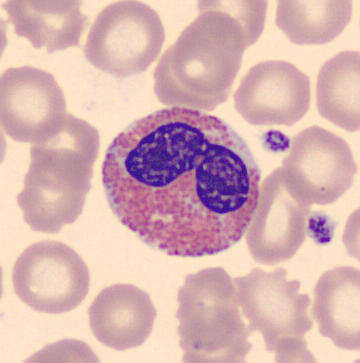 Image: Peripheral blood smear. Morphological class = eosinophil.